May-Grünwald-Giemsa stain; bone marrow aspirate smear.
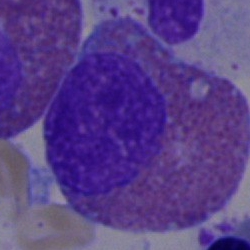
Cell — eosinophil.